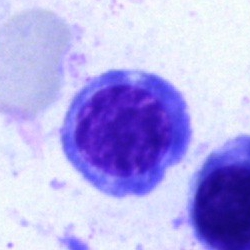Bone marrow smear showing an erythroblast.